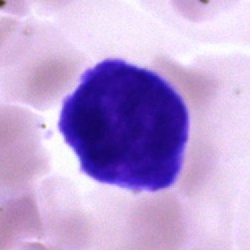

The cell shown is a blast.